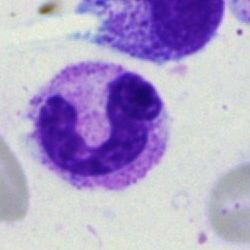

The cell shown is a neutrophil (segmented).